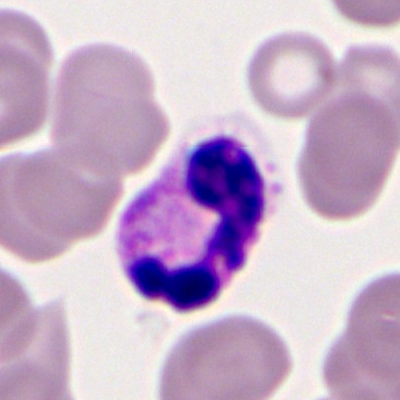 Q: What type of cell is this?
A: Polymorphonuclear neutrophil.